Bone marrow aspirate smear: 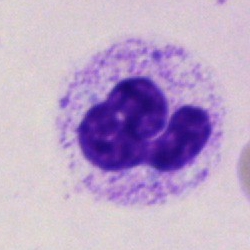
A polymorphonuclear neutrophil.